Bone marrow aspirate smear. Brightfield microscopy, 40× oil immersion
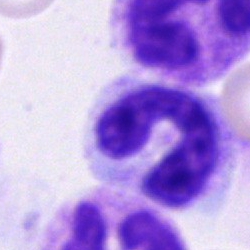
Q: Identify the cell.
A: This is a stab cell.